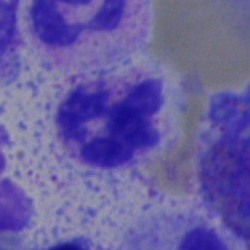

Morphological class = polymorphonuclear neutrophil.